Bone marrow smear.
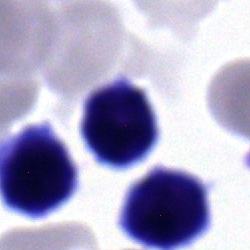 The cell type is lymphocyte.